Bone marrow aspirate smear · cropped around one cell.
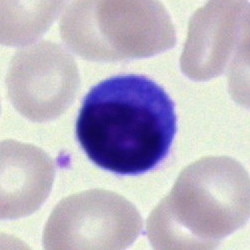

Classification = lymphocyte.